Cell of interest centered in the field · bone marrow smear:
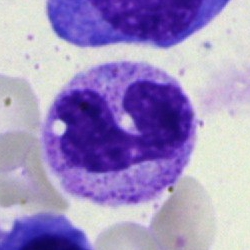A stab cell.